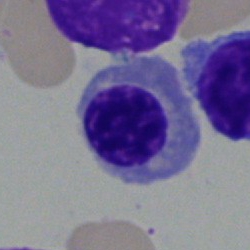
Bone marrow aspirate smear, cell at the center — erythroblast.